Bone marrow aspirate smear.
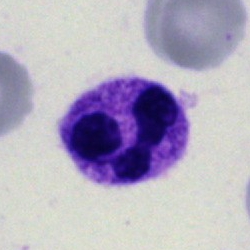 Q: What type of cell is this?
A: A polymorphonuclear neutrophil.